Bone marrow aspirate smear · 250 by 250 pixels · May-Grünwald-Giemsa stain — 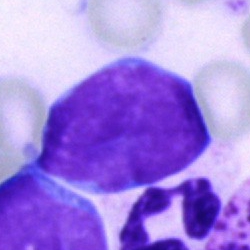Cell type: blast.